Brightfield microscopy, 40× oil immersion; bone marrow smear:
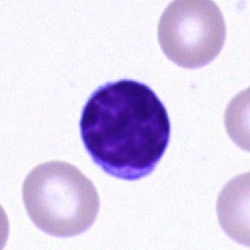
Q: Identify the cell.
A: A lymphocyte.